Single-cell crop; bone marrow aspirate smear; May-Grünwald-Giemsa/Pappenheim stain
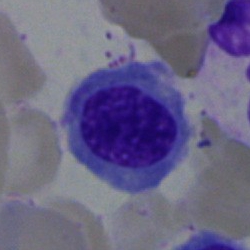This is a normoblast.